Peripheral blood film.
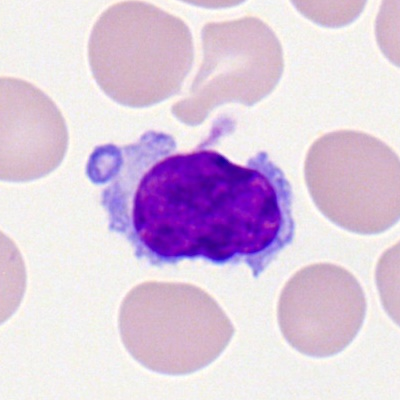The cell is lymphocyte.